Peripheral blood smear.
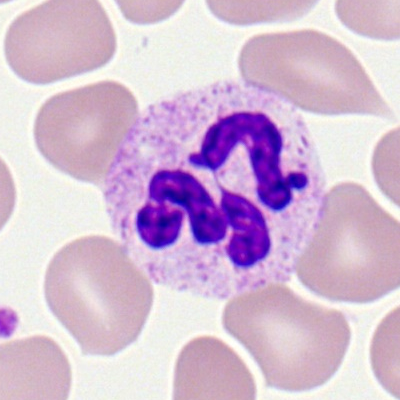
Morphology — segmented neutrophil.